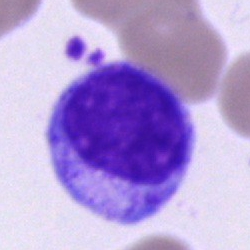

Impression → myelocyte.